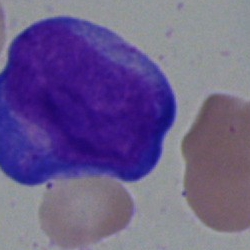
Morphology → blast.